May-Grünwald-Giemsa stain · 250×250 · bone marrow smear: 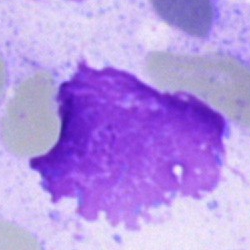Impression → artifact.